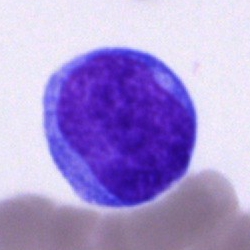

Specimen: bone marrow aspirate smear.
Classification: blast.